Bone marrow smear. May-Grünwald-Giemsa stain. Cell of interest centered in the field — 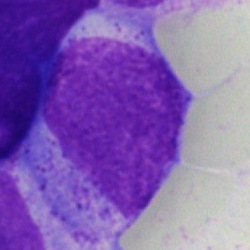 This is a blast.